Bone marrow smear: 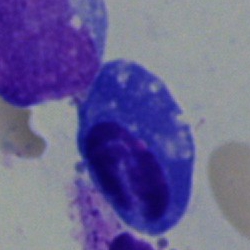Q: Which cell type is shown here?
A: Plasmacyte.